Bone marrow smear:
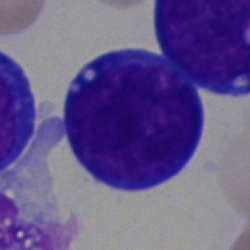 Showing a blast cell.